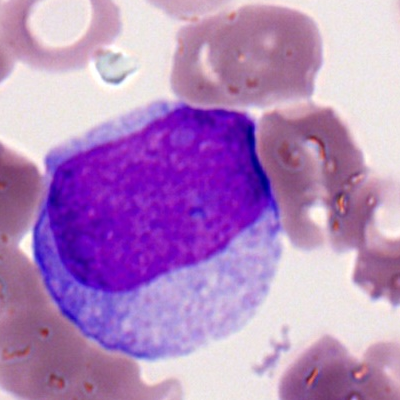 Q: Which cell type is shown here?
A: It is a myeloblast.